Bone marrow aspirate smear
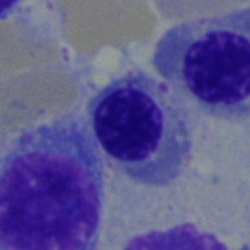
Q: Which cell type is shown here?
A: This is an erythroblast.